Field centered on one cell. Romanowsky stain. Peripheral blood film: 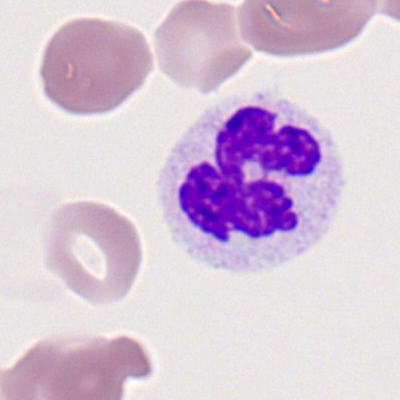

Specimen: peripheral blood film.
Cell: segmented neutrophil.